Field centered on one cell · bone marrow aspirate smear
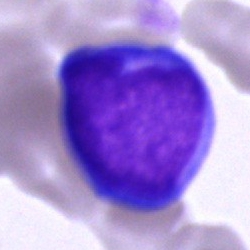
The cell is blast.